Bone marrow aspirate smear · brightfield, 40× oil-immersion objective.
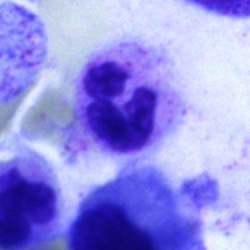
Cell at the center identified as a neutrophil (segmented).